Bone marrow aspirate smear · 40× oil immersion:
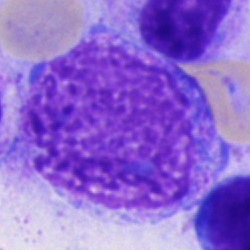 This is an artefact.